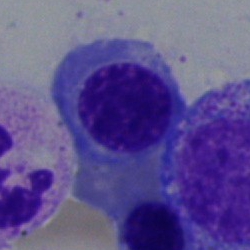
Cell at the center identified as a normoblast.